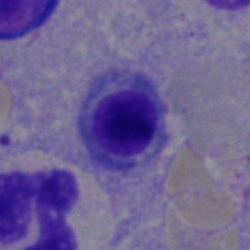Q: Which cell type is shown here?
A: It is an erythroblast.